Image size 250×250 · bone marrow smear
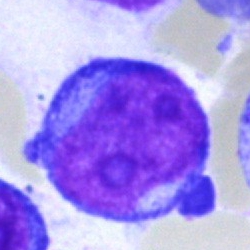

Cell type = pronormoblast.